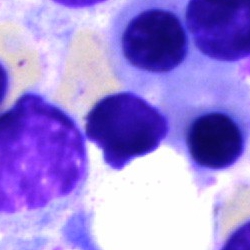

Single-cell crop from a bone marrow smear: artefact.